Bone marrow smear — 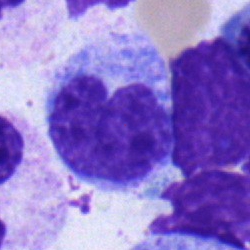
Q: Which cell type is shown here?
A: This is a monocyte.